Bone marrow smear. May-Grünwald-Giemsa/Pappenheim stain. Single-cell crop: 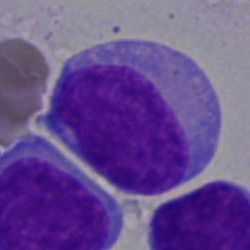Blast.